Brightfield microscopy, 40× oil immersion. Bone marrow smear: 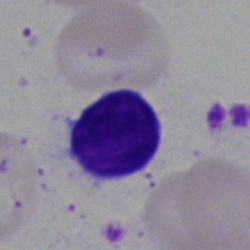
Morphological class: lymphocyte.